Bone marrow smear: 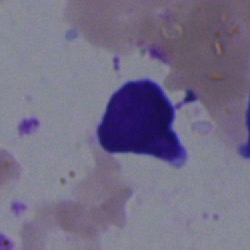Cell = lymphocyte.